Bone marrow smear: 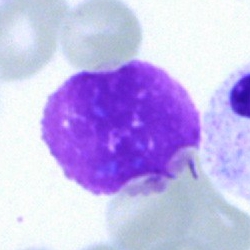
Artifact.